Peripheral blood film:
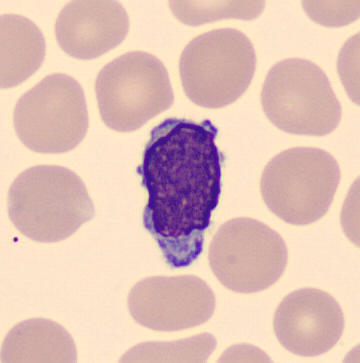
Q: What is shown here?
A: It is a lymphocyte.